Bone marrow smear.
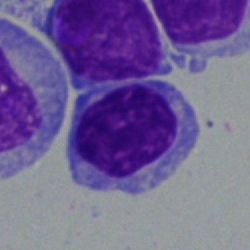

{"cell_type": "lymphocyte", "lineage": "lymphoid"}